40× objective, oil immersion · bone marrow aspirate smear · Pappenheim-stained.
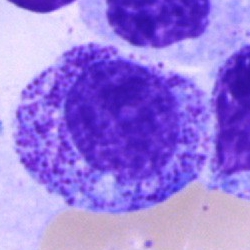

Specimen: bone marrow smear.
Cell type: promyelocyte.
Lineage: myeloid.